Bone marrow aspirate smear. Brightfield, 40× oil-immersion objective — 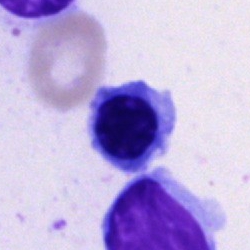This is a normoblast.